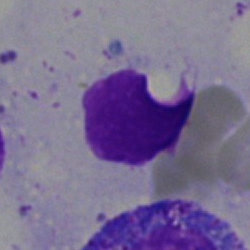

{"cell_type": "artifact"}